Pappenheim-stained; bone marrow aspirate smear; 250 by 250 pixels: 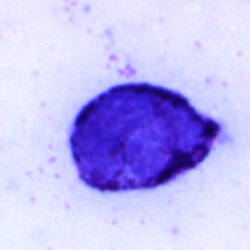

An unidentifiable cell.